Bone marrow smear.
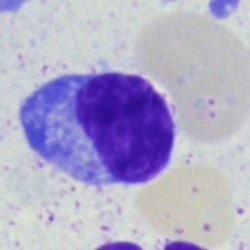 Plasma cell.